Peripheral blood film
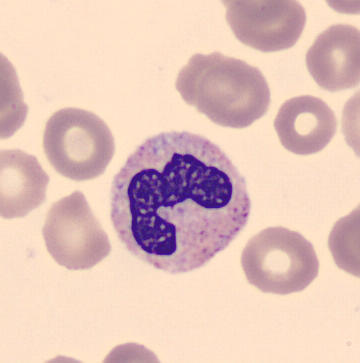This is a neutrophil (band).